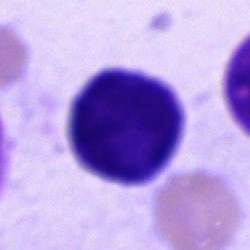Specimen: bone marrow aspirate smear.
Morphological class: unidentifiable cell.